Bone marrow smear — 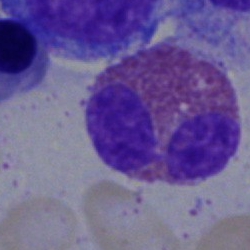
Q: What is shown here?
A: An eosinophilic granulocyte.